Bone marrow aspirate smear; field centered on one cell; 250 by 250 pixels:
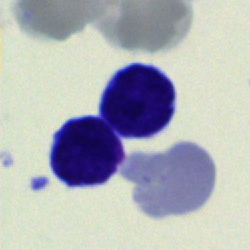This is a lymphocyte.